250×250; brightfield microscopy, 40× oil immersion; bone marrow aspirate smear — 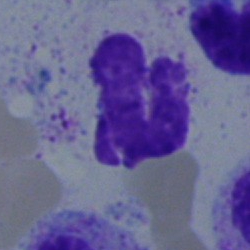

Morphological class — neutrophil (segmented).